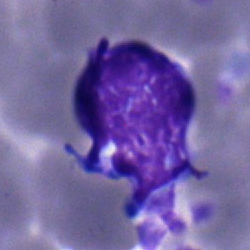Lymphocyte.